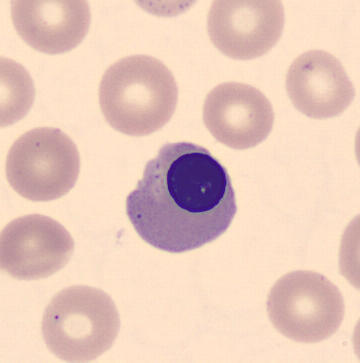
Specimen: peripheral blood film.
Cell type: nucleated red blood cell.